Bone marrow aspirate smear
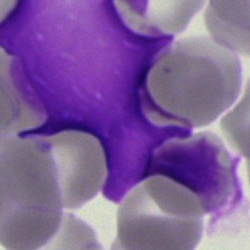 Specimen: bone marrow aspirate smear.
Classification: artifact.